Bone marrow aspirate smear: 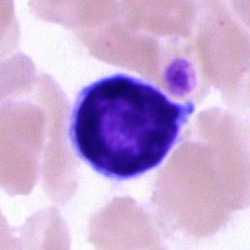

Morphology consistent with a lymphocyte.